Bone marrow smear:
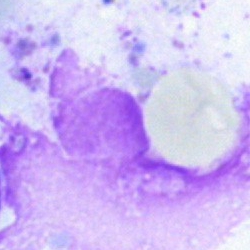Specimen: bone marrow aspirate smear.
Classification: artifact.